Bone marrow smear: 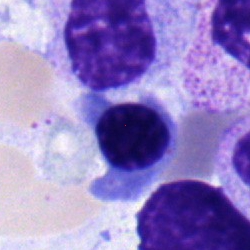
{"cell_type": "erythroblast", "lineage": "erythroid"}